MGG-stained. Brightfield, 40× oil-immersion objective. Bone marrow smear.
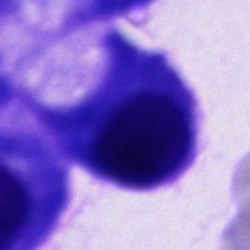This is an other cell.